Bone marrow aspirate smear. Brightfield microscopy, 40× oil immersion. Pappenheim-stained — 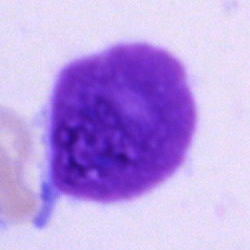 Q: What is shown here?
A: An artefact.